Cropped around one cell; bone marrow smear
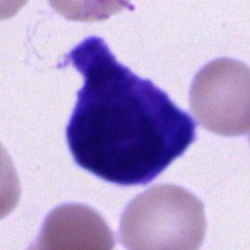

This is an unidentifiable cell.